Bone marrow smear. May-Grünwald-Giemsa/Pappenheim stain: 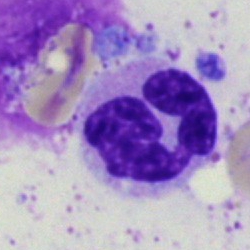

The cell shown is a polymorphonuclear neutrophil.